Bone marrow smear.
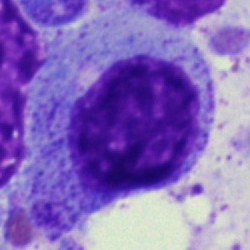 Specimen: bone marrow smear.
Cell: promyelocyte.